Bone marrow aspirate smear; 40× oil immersion:
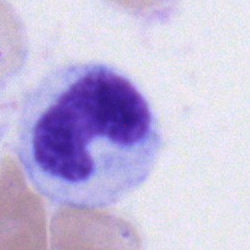 The morphological class is neutrophil (band).